250×250. Field centered on one cell. Bone marrow aspirate smear.
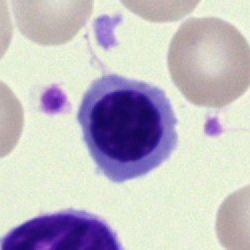Impression — normoblast.